Bone marrow smear.
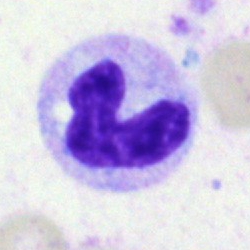

A stab cell.